Bone marrow smear · May-Grünwald-Giemsa/Pappenheim stain · 250×250.
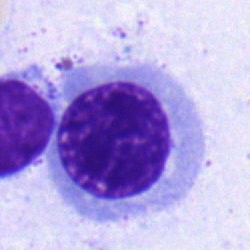

Specimen: bone marrow aspirate smear.
Classification: nucleated red cell.